Bone marrow aspirate smear
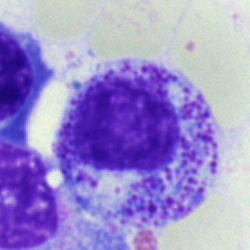

Q: What cell is this?
A: Myelocyte.